40× objective, oil immersion · bone marrow aspirate smear.
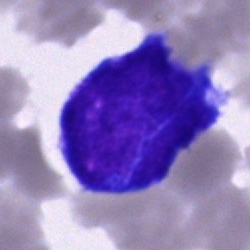

Cell: blast.